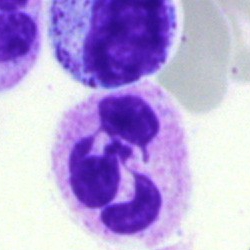

A segmented neutrophil.